Bone marrow aspirate smear
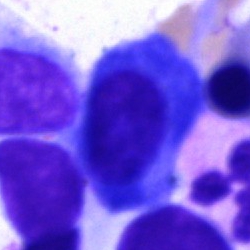 Q: Identify the cell.
A: It is a plasma cell.